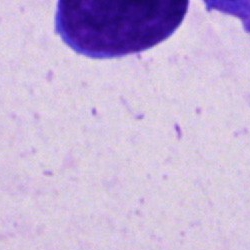
An artifact on a bone marrow smear.